Bone marrow smear · 40× oil immersion
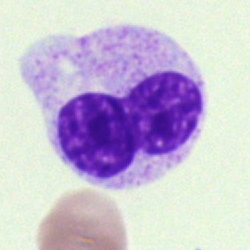

A stab cell.